Bone marrow smear · 250×250 px.
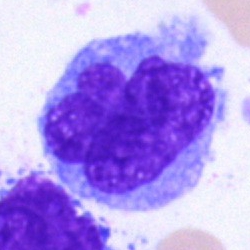 Q: What type of cell is this?
A: It is a monocyte.